MGG-stained. Bone marrow smear
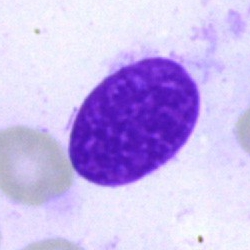 Artefact.